Bone marrow smear. May-Grünwald-Giemsa stain. Field centered on one cell.
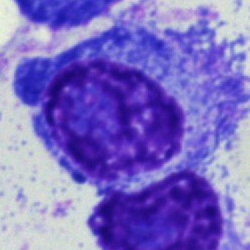

Morphology consistent with a plasma cell.